Bone marrow aspirate smear:
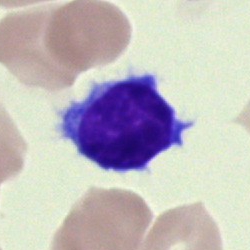Specimen: bone marrow smear.
Cell: lymphocyte.
Lineage: lymphoid.